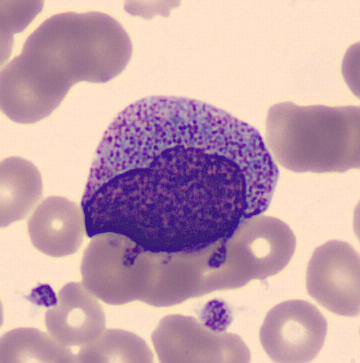Image: Peripheral blood film.
The cell shown is a progranulocyte.